Peripheral blood smear.
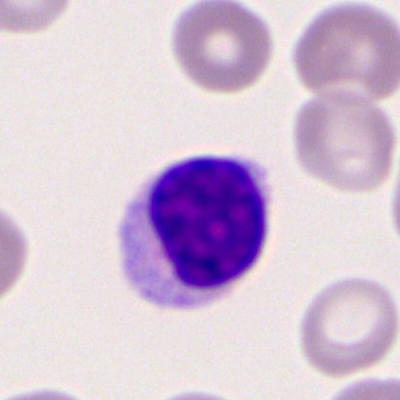 Cell — typical lymphocyte.